Bone marrow smear
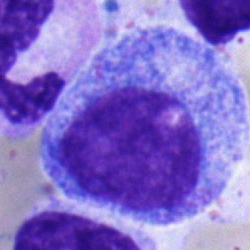Morphology — promyelocyte.